May-Grünwald-Giemsa stain. Bone marrow smear. 250×250 px: 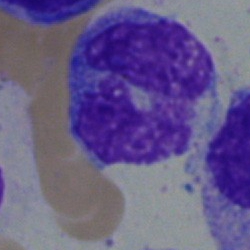
Monocyte.